Bone marrow smear:
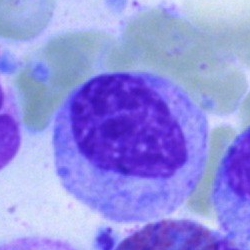Morphology consistent with a myelocyte.